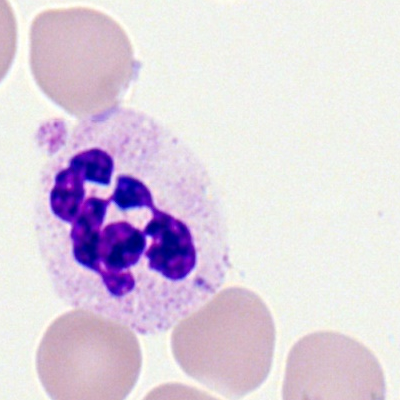

Q: What is the morphological classification of this cell?
A: A polymorphonuclear neutrophil.